40× objective, oil immersion. Bone marrow smear. Single-cell crop
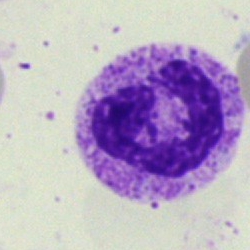
Showing a segmented neutrophil.